Bone marrow smear
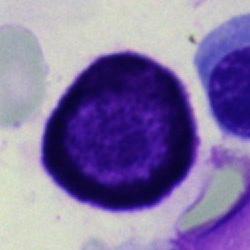
Cell type = other cell.